Bone marrow smear: 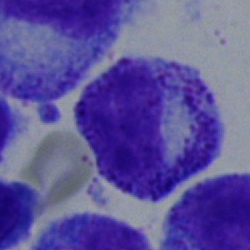

Q: What is the morphological classification of this cell?
A: Myelocyte.